Bone marrow aspirate smear.
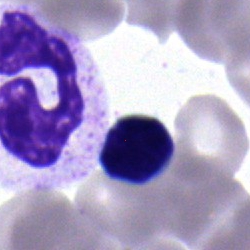Morphological class = lymphocyte.